Bone marrow aspirate smear — 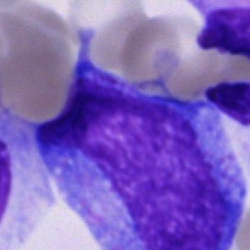

Classification: promyelocyte.